Bone marrow smear.
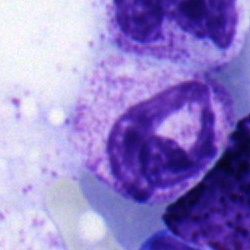
Q: What is shown here?
A: This is a polymorphonuclear neutrophil.